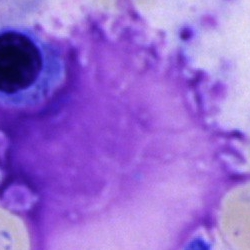 Specimen: bone marrow smear.
Cell type: artifact.